Bone marrow aspirate smear:
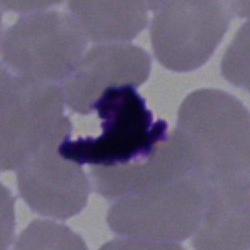

Q: What is shown here?
A: It is an artefact.